Bone marrow aspirate smear.
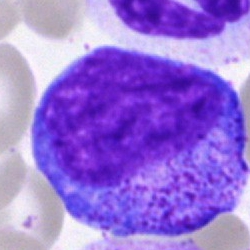 Impression → progranulocyte.